May-Grünwald-Giemsa/Pappenheim stain · bone marrow aspirate smear
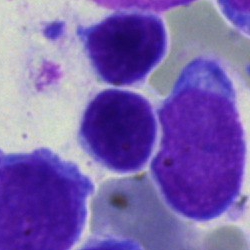
Q: Identify the cell.
A: This is a lymphocyte.